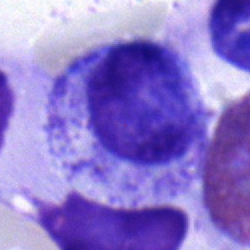Q: Identify the cell.
A: Myelocyte.